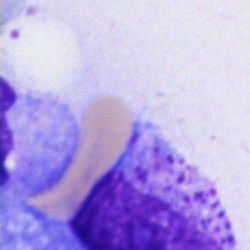Bone marrow aspirate smear, cell at the center — unidentifiable cell.